Romanowsky stain. Peripheral blood film. 400×400: 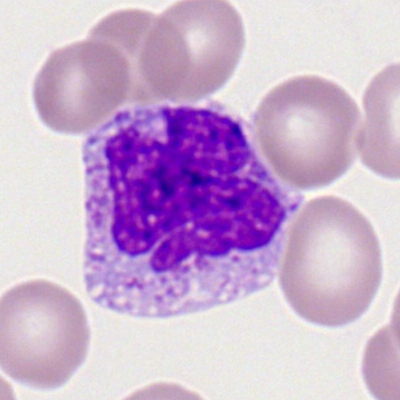

Q: What is the morphological classification of this cell?
A: It is a monocyte.